Bone marrow smear; Pappenheim-stained; single-cell crop — 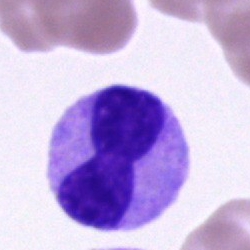Showing a stab cell.